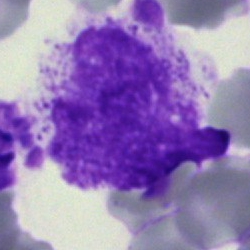Bone marrow aspirate smear, cell at the center — artifact.